Bone marrow aspirate smear: 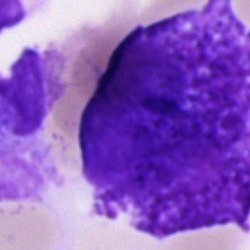Cell at the center identified as a blast.